Bone marrow smear:
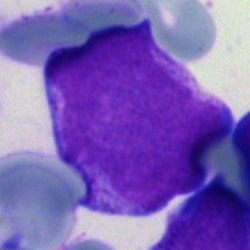Classification — blast cell.